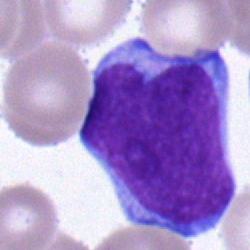

Single-cell crop from a bone marrow smear: blast.